Bone marrow aspirate smear: 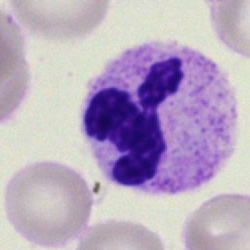 Q: What is shown here?
A: A polymorphonuclear neutrophil.